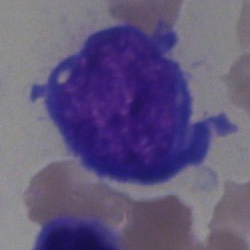
The cell type is blast.